Bone marrow smear · 40× objective, oil immersion: 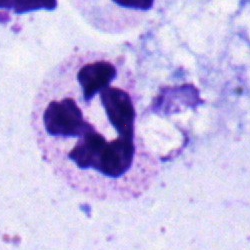Classification = polymorphonuclear neutrophil.